Bone marrow smear · cropped around one cell:
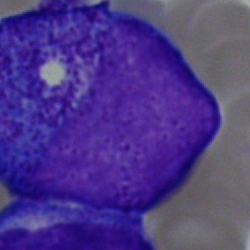Impression → promyelocyte.